Bone marrow smear
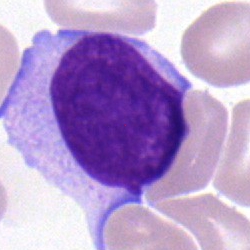Showing a lymphocyte.